Bone marrow aspirate smear; field centered on one cell
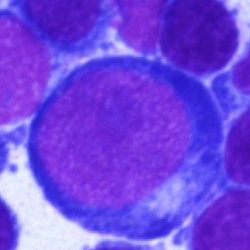 A proerythroblast.